Bone marrow aspirate smear; single-cell crop.
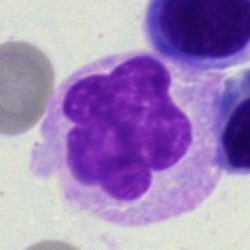The morphological class is monocyte.